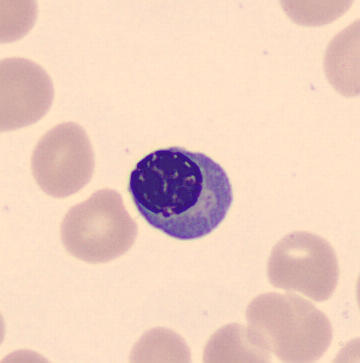 Cell type: nucleated red cell.